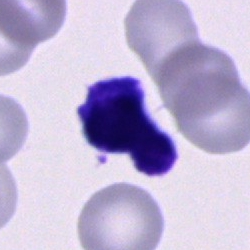

Morphology — unidentifiable cell.